Bone marrow aspirate smear: 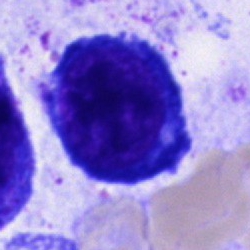A proerythroblast.